Bone marrow smear:
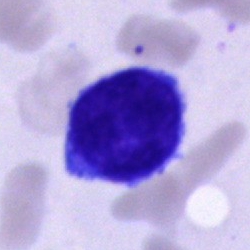Cell type: unidentifiable cell.